Bone marrow aspirate smear:
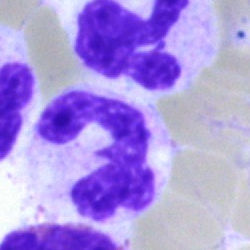 Classification — neutrophil (segmented).